Peripheral blood smear:
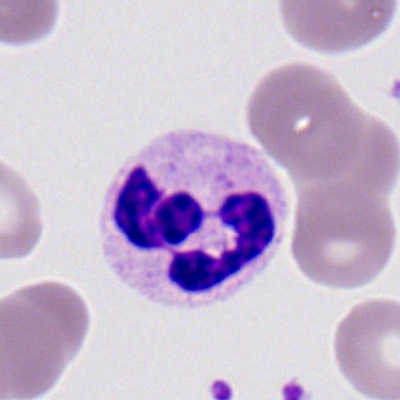

Specimen: peripheral blood film.
Classification: segmented neutrophil.